250×250; bone marrow aspirate smear: 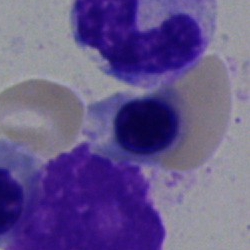
Morphology — nucleated red blood cell.